Bone marrow smear. May-Grünwald-Giemsa/Pappenheim stain
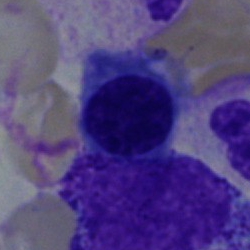
Morphology consistent with a nucleated red blood cell.